Peripheral blood film — 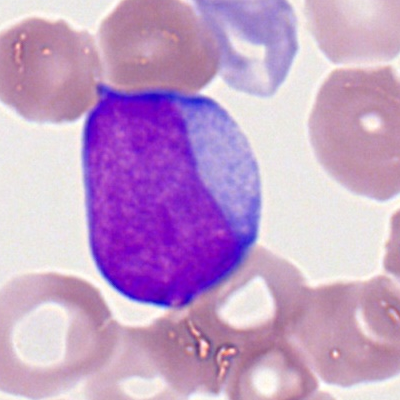 Q: Identify the cell.
A: Myeloid blast.